May-Grünwald-Giemsa stain. Bone marrow smear.
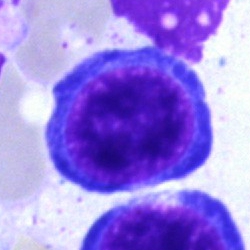 Morphology consistent with a nucleated red blood cell.